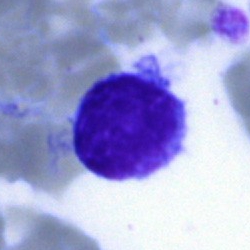 Morphological class — lymphocyte.